Bone marrow aspirate smear: 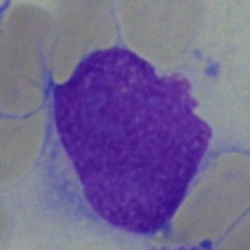

Cell type = blast.